Bone marrow smear: 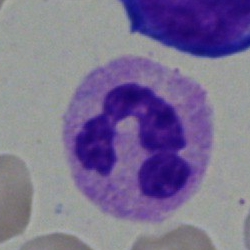
Specimen: bone marrow smear.
Morphological class: polymorphonuclear neutrophil.